Bone marrow smear: 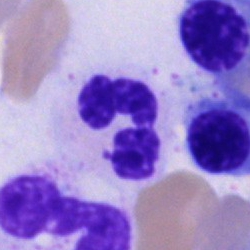Cell at the center identified as a segmented neutrophil.